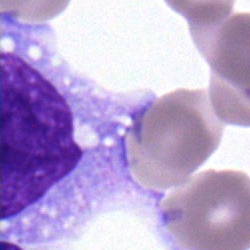
Cell at the center identified as a monocyte.